Bone marrow aspirate smear
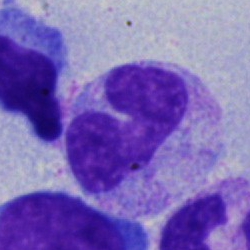

This is a stab cell.